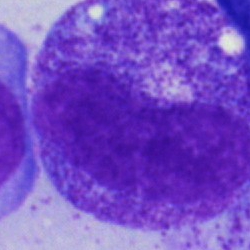 {"cell_type": "promyelocyte", "lineage": "myeloid"}